Bone marrow smear · May-Grünwald-Giemsa stain:
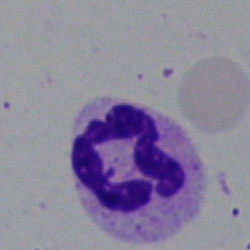
Morphology → segmented neutrophil.